Bone marrow aspirate smear: 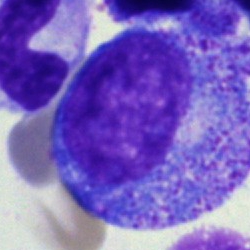The morphological class is promyelocyte.